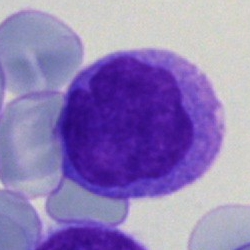The cell type is blast cell.